Bone marrow smear — 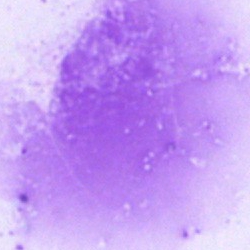{"cell_type": "artifact"}